Bone marrow aspirate smear.
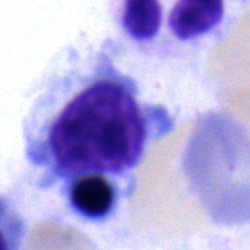Classification = lymphocyte.